Bone marrow smear; 40× objective, oil immersion
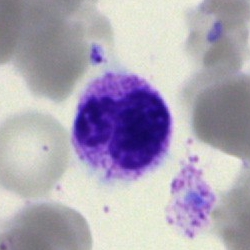Morphology — neutrophil (segmented).